Bone marrow smear · MGG-stained · cropped around one cell: 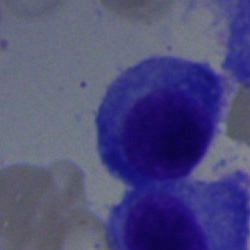

Cell — plasmacyte.